Bone marrow smear; 250×250:
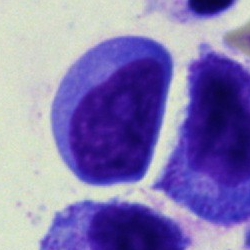

Cell type = blast cell.